Bone marrow aspirate smear:
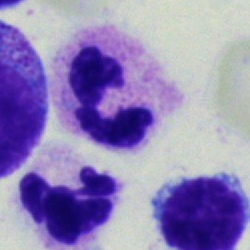

Classification = segmented neutrophil.